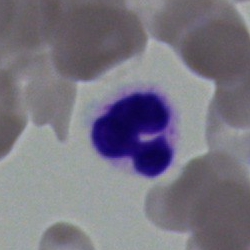Q: Identify the cell.
A: This is a neutrophil (segmented).